Bone marrow smear — 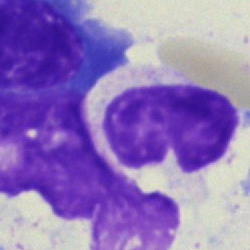

Cell at the center identified as a neutrophil (band).